May-Grünwald-Giemsa stain. Bone marrow aspirate smear: 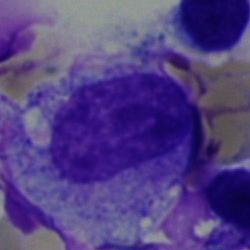
Q: What cell is this?
A: A myelocyte.